Bone marrow aspirate smear
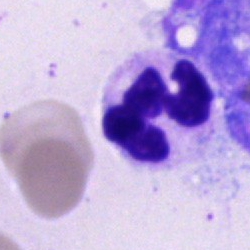

Q: What cell is this?
A: This is a segmented neutrophil.